250×250; bone marrow smear; cell of interest centered in the field: 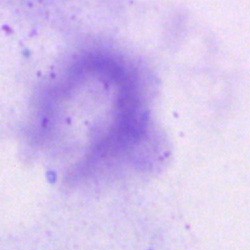
Cell: artifact.